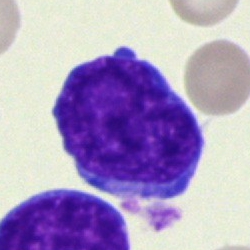 A blast cell on a bone marrow smear.